Bone marrow smear — 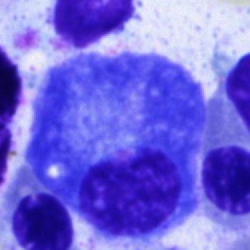 Q: What type of cell is this?
A: A plasma cell.